Bone marrow smear.
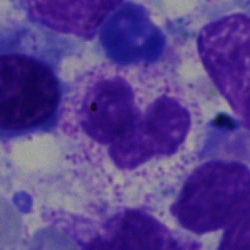Q: Identify the cell.
A: Polymorphonuclear neutrophil.